Peripheral blood smear · imaged on a CellaVision DM96 analyser.
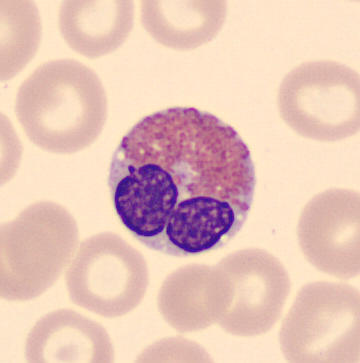Specimen: peripheral blood smear.
Classification: eosinophil.